Bone marrow aspirate smear; May-Grünwald-Giemsa stain
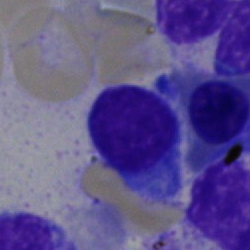
Cell type = lymphocyte.